Bone marrow aspirate smear.
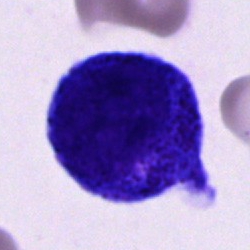
Showing a promyelocyte.